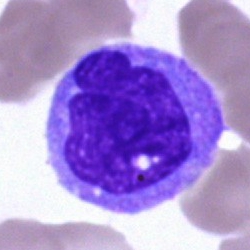
Cell type — monocyte.